250×250 px; 40× oil immersion; bone marrow aspirate smear.
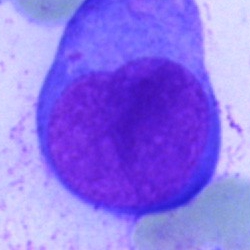 Impression — blast cell.